Bone marrow smear.
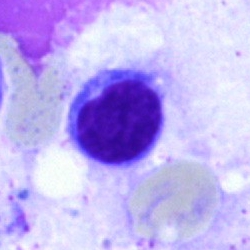
Morphology consistent with a lymphocyte.